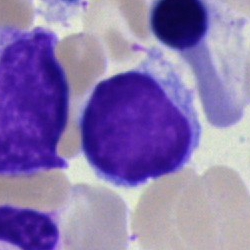

{"cell_type": "lymphocyte", "lineage": "lymphoid"}